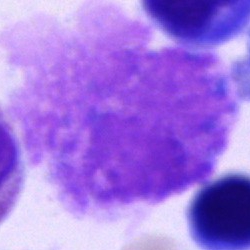

Specimen: bone marrow aspirate smear.
Morphological class: artefact.